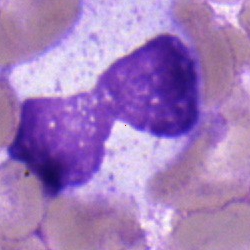The cell shown is a band neutrophil.